Bone marrow aspirate smear:
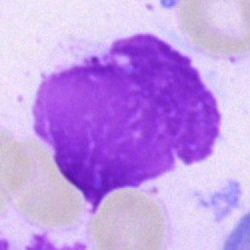
This is an artefact.